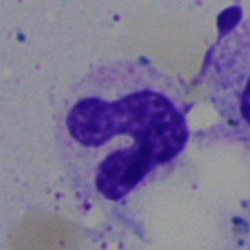

Specimen: bone marrow smear.
Cell: polymorphonuclear neutrophil.